Bone marrow smear · cropped around one cell · brightfield, 40× oil-immersion objective.
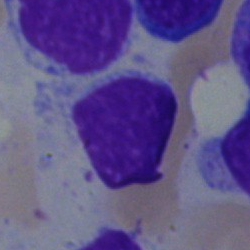

Q: Which cell type is shown here?
A: Lymphocyte.